Peripheral blood film; single-cell crop: 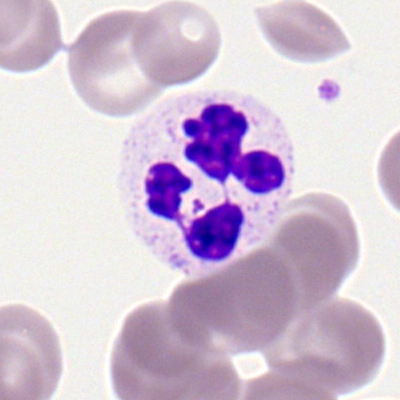 Classification = polymorphonuclear neutrophil.